Bone marrow smear. 40× oil immersion. 250 by 250 pixels: 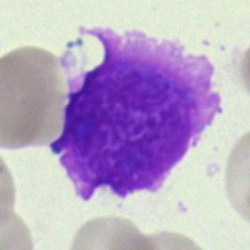Q: What is shown here?
A: This is an artifact.